Bone marrow aspirate smear:
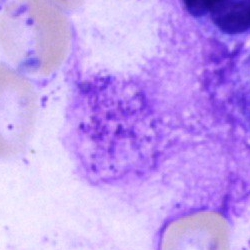Artifact.